250 by 250 pixels. Pappenheim-stained. Bone marrow smear.
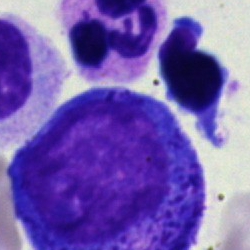 The cell is promyelocyte.